May-Grünwald-Giemsa stain · bone marrow smear · cell of interest centered in the field:
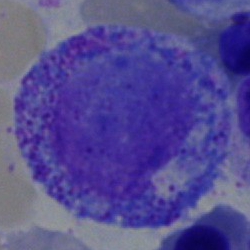
Specimen: bone marrow aspirate smear.
Cell: progranulocyte.